Bone marrow aspirate smear · single-cell crop.
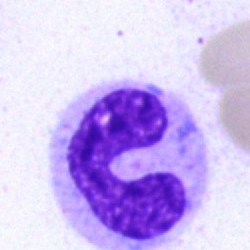

Cell — band-form neutrophil.